Bone marrow smear
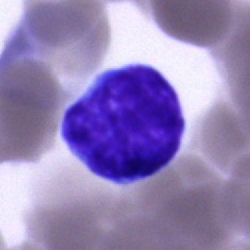
Showing a lymphocyte.